Cropped around one cell · brightfield, 40× oil-immersion objective · bone marrow smear:
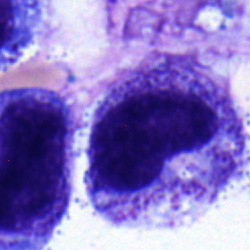
Metamyelocyte.